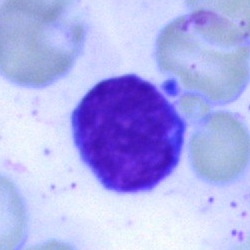 Lymphocyte.